Bone marrow aspirate smear.
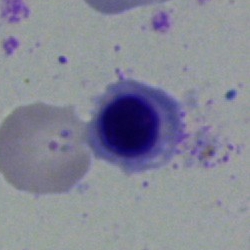

Cell at the center identified as a normoblast.